Bone marrow aspirate smear
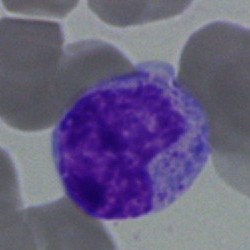

A metamyelocyte.